250 by 250 pixels · bone marrow aspirate smear · 40× oil immersion — 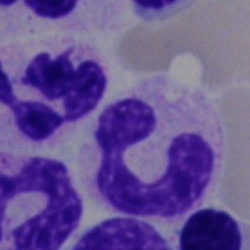Morphology consistent with a neutrophil (segmented).